Cropped around one cell. Bone marrow aspirate smear:
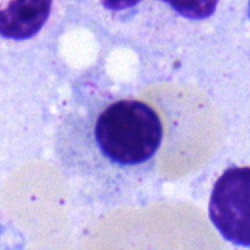Morphology → erythroblast.